Bone marrow aspirate smear: 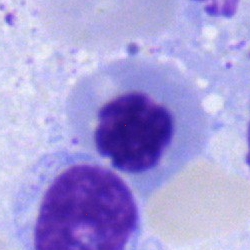 The morphological class is normoblast.